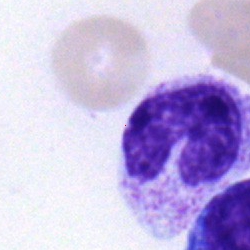 Morphology consistent with a stab cell.